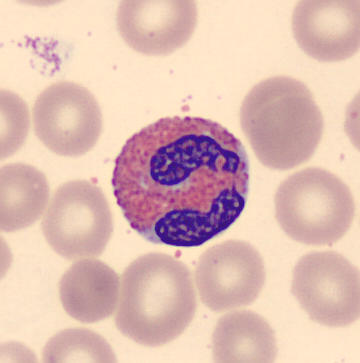 Acquisition: Peripheral blood film. Cell type — eosinophil.